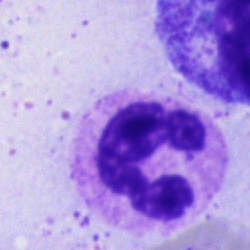{"cell_type": "neutrophil (segmented)"}